Bone marrow smear · 250 by 250 pixels.
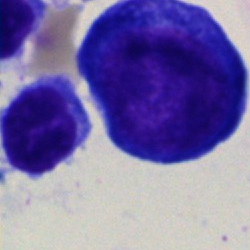

Q: What is the morphological classification of this cell?
A: A proerythroblast.